Romanowsky stain; peripheral blood film; 400×400 px
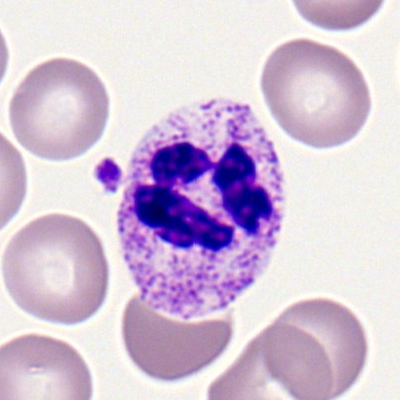This is a polymorphonuclear neutrophil.